Bone marrow aspirate smear · 250 by 250 pixels · May-Grünwald-Giemsa/Pappenheim stain
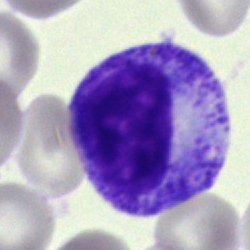{"cell_type": "myelocyte", "lineage": "myeloid"}